Bone marrow aspirate smear
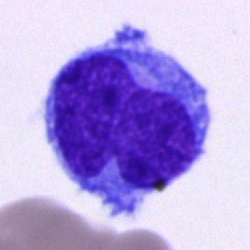
Classification — blast.